Peripheral blood smear:
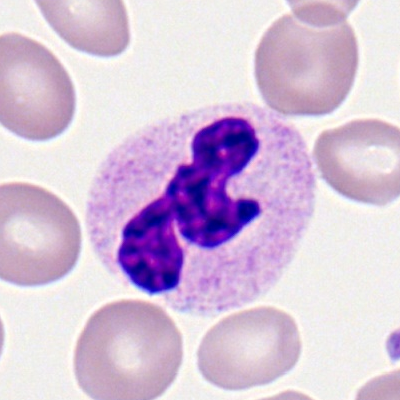
Specimen: peripheral blood smear.
Classification: segmented neutrophil.
Lineage: myeloid.